Bone marrow aspirate smear · 250×250 px · cell of interest centered in the field: 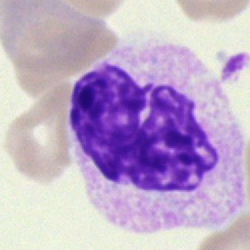Specimen: bone marrow smear.
Cell type: segmented neutrophil.
Lineage: myeloid.